Bone marrow smear. 250 by 250 pixels. MGG-stained — 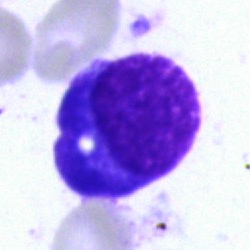

Cell at the center identified as a plasmacyte.